Bone marrow smear: 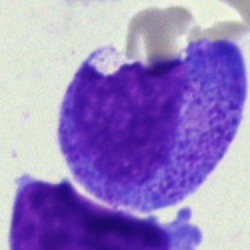

A progranulocyte.